Bone marrow aspirate smear; field centered on one cell; MGG-stained.
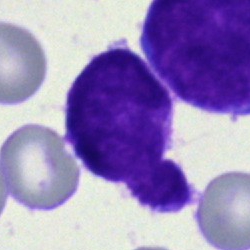
Cell at the center identified as an artefact.